Bone marrow aspirate smear · 250×250 · cropped around one cell
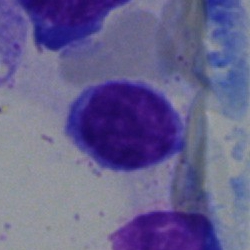

Q: What type of cell is this?
A: It is a lymphocyte.